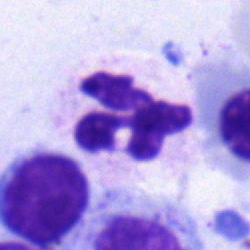 Q: What is the morphological classification of this cell?
A: A neutrophil (segmented).